Bone marrow aspirate smear. 40× objective, oil immersion:
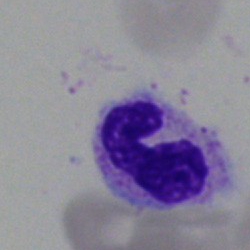

This is a polymorphonuclear neutrophil.